Bone marrow aspirate smear; 250×250 px:
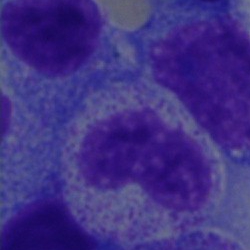

Morphological class = metamyelocyte.